Bone marrow aspirate smear. Brightfield microscopy, 40× oil immersion
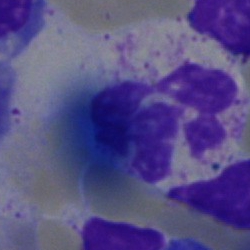Morphology consistent with a polymorphonuclear neutrophil.